250×250 px · field centered on one cell · bone marrow smear.
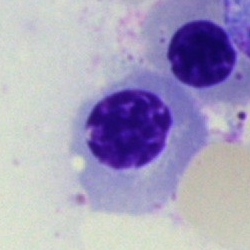

{"cell_type": "nucleated red cell", "lineage": "erythroid"}